Bone marrow smear:
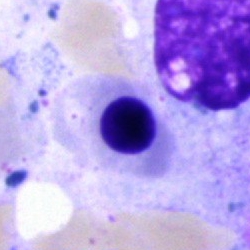
Q: What type of cell is this?
A: It is a nucleated red cell.